Bone marrow aspirate smear.
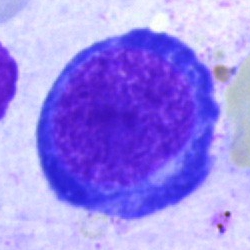Q: What cell is this?
A: Normoblast.